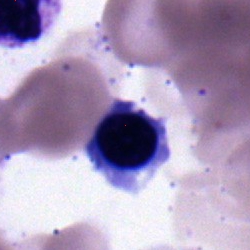Morphological class: erythroblast.